Bone marrow aspirate smear — 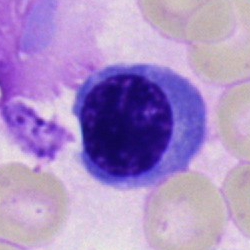

Q: Which cell type is shown here?
A: This is a nucleated red cell.